Bone marrow aspirate smear:
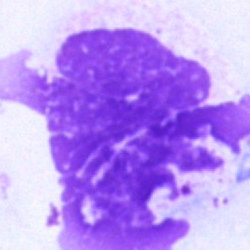
Specimen: bone marrow aspirate smear.
Cell: artefact.